Bone marrow aspirate smear · brightfield, 40× oil-immersion objective · cell of interest centered in the field.
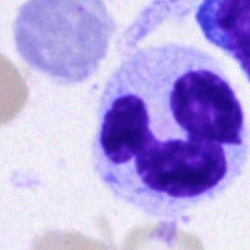

Cell: segmented neutrophil.